Bone marrow aspirate smear:
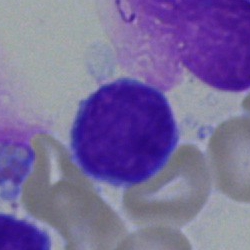This is a lymphocyte.